Peripheral blood film; cropped around one cell: 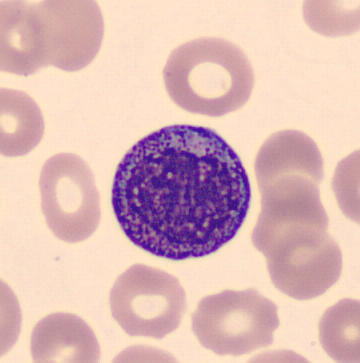

Cell: progranulocyte.